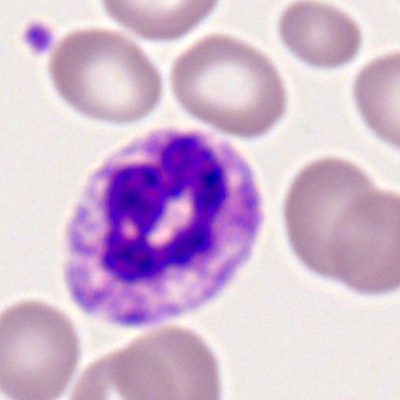

Peripheral blood film, cell at the center — neutrophil (segmented).